Bone marrow smear:
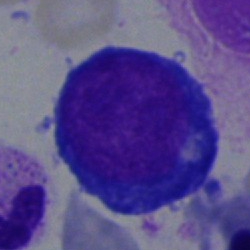Cell at the center identified as an erythroblast.